Bone marrow smear. May-Grünwald-Giemsa/Pappenheim stain — 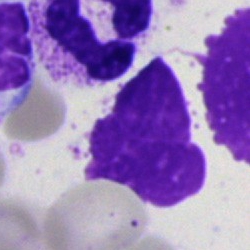Cell type: artifact.